Bone marrow smear:
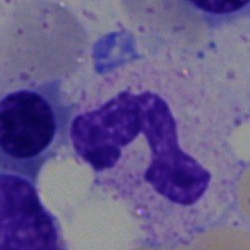

The cell shown is a polymorphonuclear neutrophil.